Peripheral blood film:
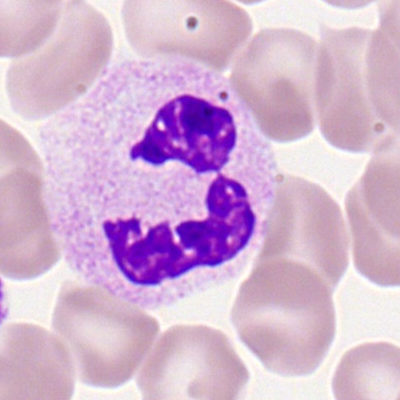

Polymorphonuclear neutrophil.